Bone marrow smear — 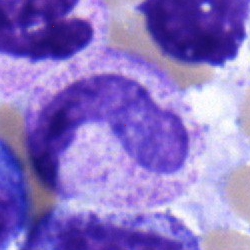Morphology consistent with a band neutrophil.